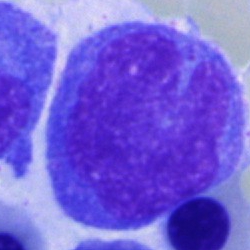

Specimen: bone marrow smear.
Cell type: monocyte.
Lineage: myeloid.